Field centered on one cell; bone marrow aspirate smear; 250 by 250 pixels: 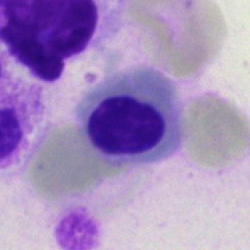
Morphology — erythroblast.